Bone marrow aspirate smear: 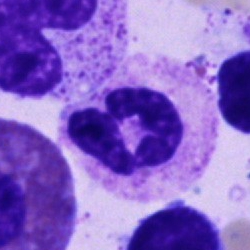

Cell at the center identified as a polymorphonuclear neutrophil.